Bone marrow aspirate smear: 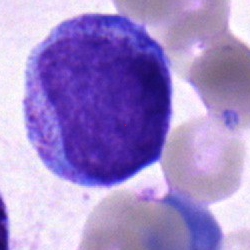

Morphology — blast.